May-Grünwald-Giemsa stain. Bone marrow aspirate smear: 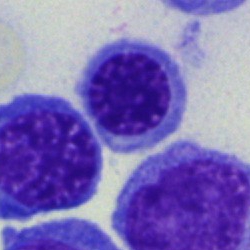
Showing an erythroblast.